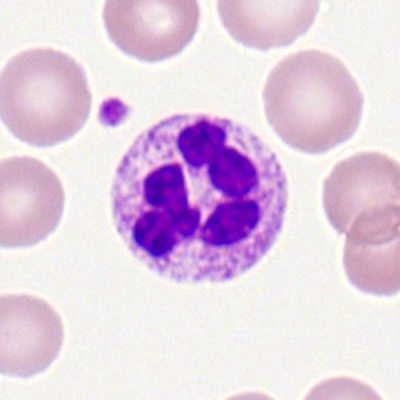 Specimen: peripheral blood smear.
Morphological class: segmented neutrophil.